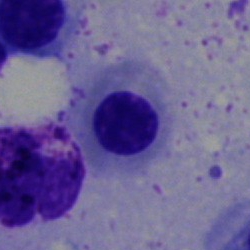

A normoblast.